Bone marrow aspirate smear; May-Grünwald-Giemsa/Pappenheim stain; 250 by 250 pixels.
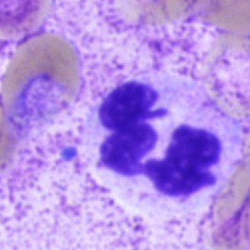
The cell type is polymorphonuclear neutrophil.